Bone marrow smear. May-Grünwald-Giemsa stain — 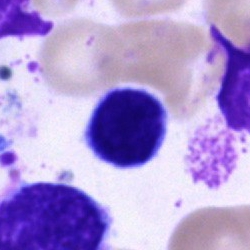

Classification — lymphocyte.